Bone marrow smear
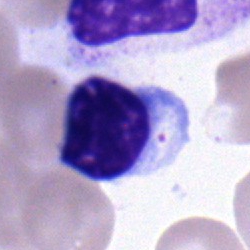
The cell is lymphocyte.